Bone marrow smear
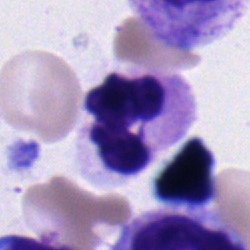Morphology consistent with a neutrophil (segmented).